Bone marrow aspirate smear — 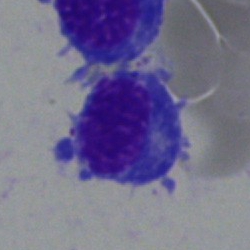
Morphology — plasma cell.